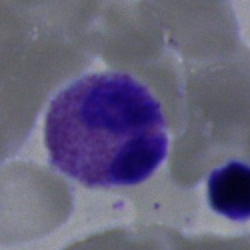

Cell at the center identified as an eosinophil.